Bone marrow smear; cropped around one cell; May-Grünwald-Giemsa stain.
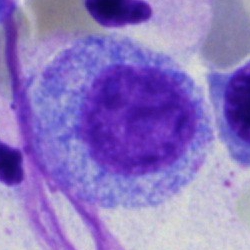
Q: Identify the cell.
A: A promyelocyte.